Peripheral blood film; cropped around one cell; 100× objective, oil immersion: 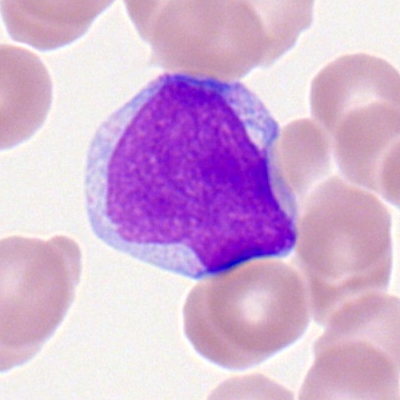
Q: What type of cell is this?
A: It is a myeloblast.